Bone marrow smear — 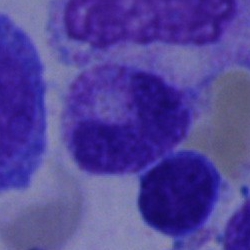Cell type: stab cell.